May-Grünwald-Giemsa/Pappenheim stain · bone marrow aspirate smear — 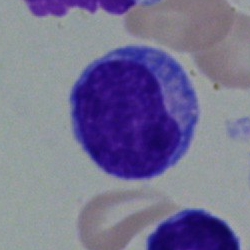
Q: Identify the cell.
A: This is a lymphocyte.